May-Grünwald-Giemsa/Pappenheim stain. 40× objective, oil immersion. Bone marrow smear: 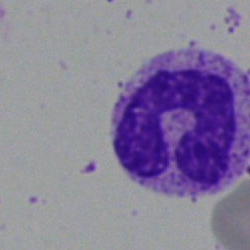
Specimen: bone marrow aspirate smear.
Classification: segmented neutrophil.
Lineage: myeloid.